Bone marrow aspirate smear.
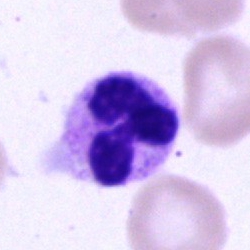 This is a segmented neutrophil.